Bone marrow aspirate smear — 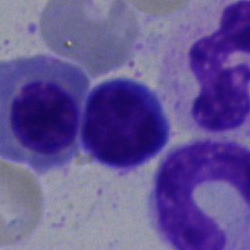

Lymphocyte.